Bone marrow smear:
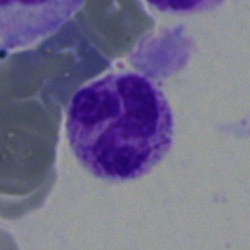Cell at the center identified as a neutrophil (segmented).